Bone marrow smear. 40× oil immersion — 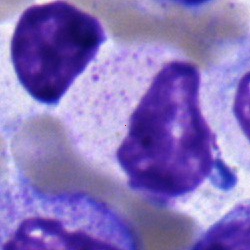
The classification is metamyelocyte.